250×250 · cell of interest centered in the field · bone marrow aspirate smear:
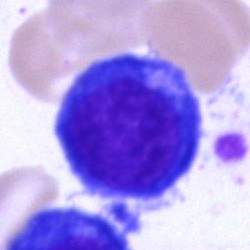

The cell is proerythroblast.